Peripheral blood smear: 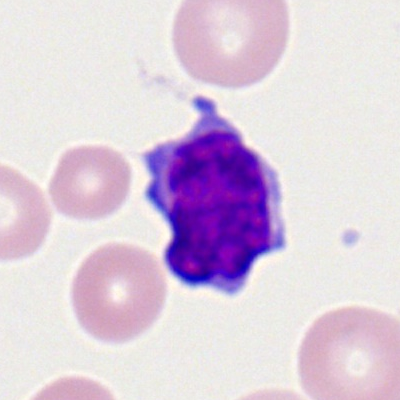
Q: What type of cell is this?
A: Typical lymphocyte.